40× oil immersion; bone marrow smear.
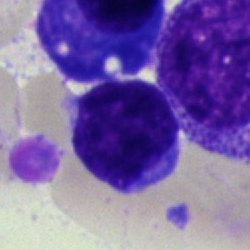 Classification = lymphocyte.